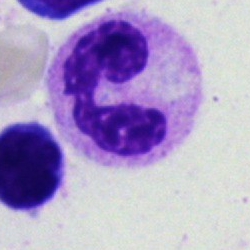

Q: What is shown here?
A: A neutrophil (segmented).